Bone marrow smear
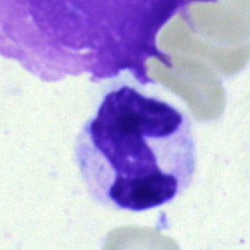
Morphology consistent with a stab cell.